250×250 · bone marrow smear · MGG-stained:
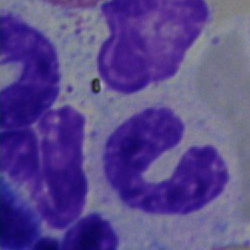

Morphology → band-form neutrophil.